Bone marrow aspirate smear
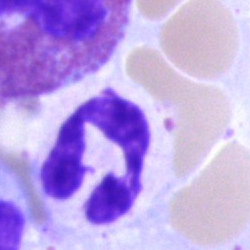
Impression — neutrophil (segmented).